Single-cell crop; bone marrow smear — 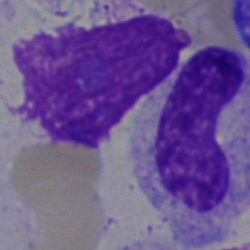
Specimen: bone marrow smear.
Cell type: stab cell.
Lineage: myeloid.